Bone marrow smear: 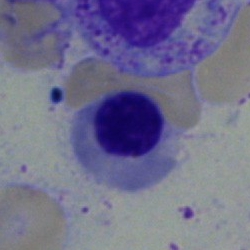
Q: What is shown here?
A: This is an erythroblast.